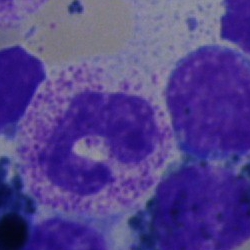

Cell: neutrophil (segmented).